Bone marrow aspirate smear — 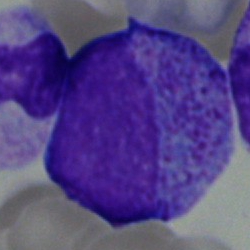Specimen: bone marrow smear.
Cell: promyelocyte.
Lineage: myeloid.